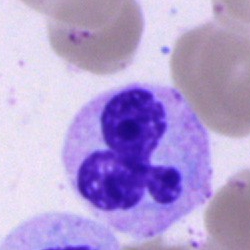

Cell type: segmented neutrophil.